MGG-stained · bone marrow smear.
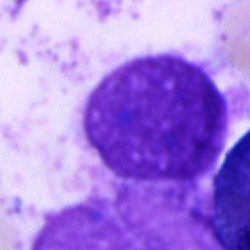 Impression → artefact.